Bone marrow aspirate smear:
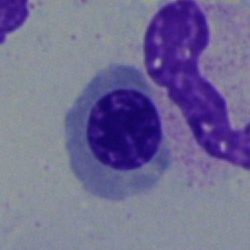Classification — normoblast.